Bone marrow smear
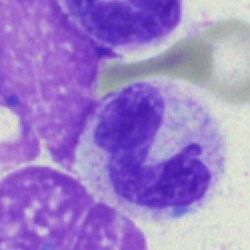
The morphological class is band neutrophil.